Bone marrow smear.
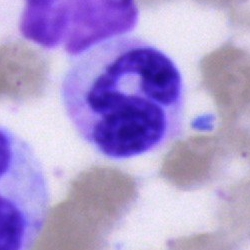
Q: What is shown here?
A: This is a polymorphonuclear neutrophil.